Bone marrow aspirate smear — 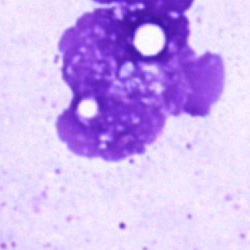 Impression → artifact.